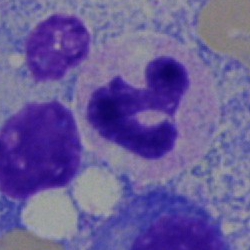

Single-cell crop from a bone marrow smear: polymorphonuclear neutrophil.